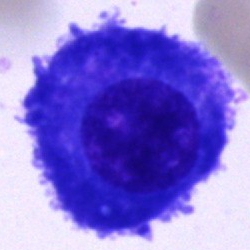Q: Which cell type is shown here?
A: This is a plasmacyte.